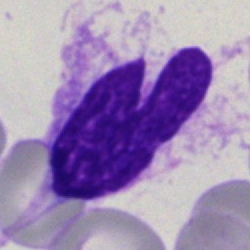 Morphology → stab cell.